Bone marrow aspirate smear
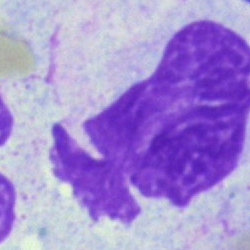
Morphology consistent with an artifact.